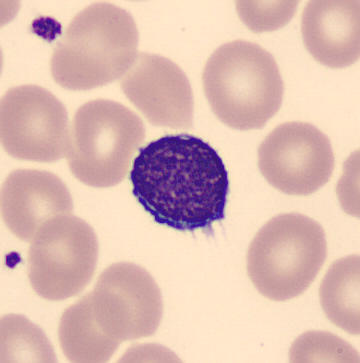 Q: What cell is this?
A: It is a lymphocyte.
Image: Peripheral blood smear.